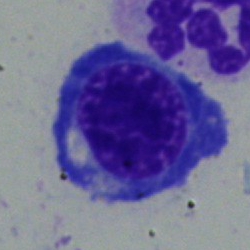Impression — normoblast.